Bone marrow aspirate smear
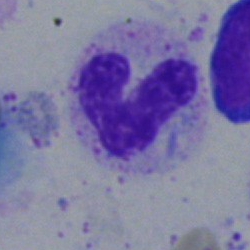
Specimen: bone marrow smear.
Cell: band-form neutrophil.
Lineage: myeloid.